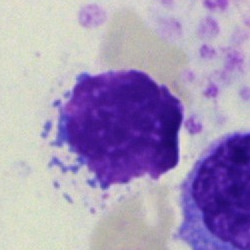An artefact on a bone marrow smear.